Bone marrow aspirate smear. Pappenheim-stained. 250×250:
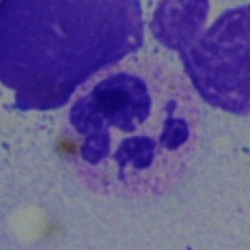This is a segmented neutrophil.